Bone marrow smear
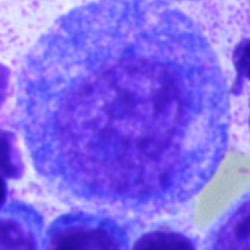 Cell at the center identified as a promyelocyte.